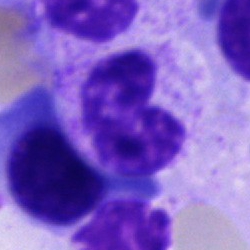

Classification: metamyelocyte.